Romanowsky-stained · peripheral blood smear · M8 digital microscope (Precipoint), 100× oil immersion:
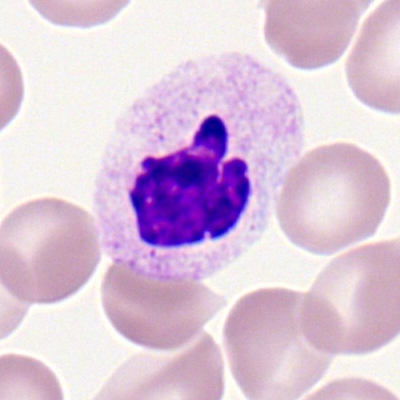

Cell: polymorphonuclear neutrophil.